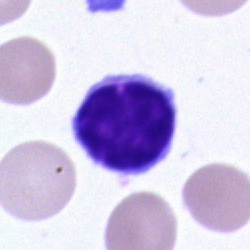
Classification = lymphocyte.